Peripheral blood film; image size 360×363; CellaVision DM96 — 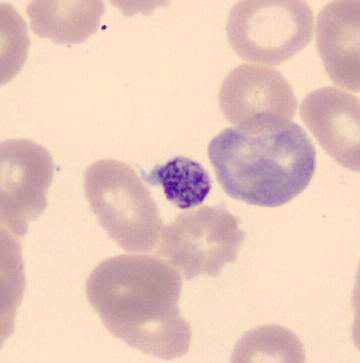 {"cell_type": "thrombocyte"}